Bone marrow aspirate smear · brightfield, 40× oil-immersion objective · 250×250:
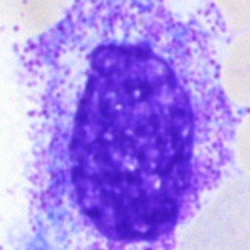 Q: What is shown here?
A: It is an artifact.